Brightfield, 100× oil-immersion objective; peripheral blood film.
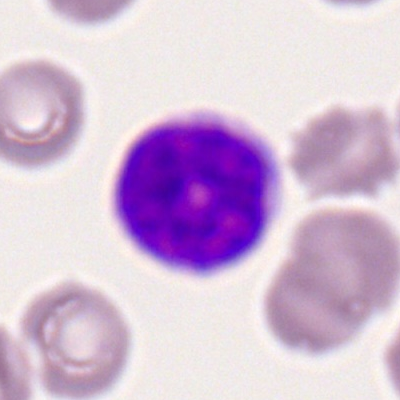
The cell type is typical lymphocyte.